Romanowsky-type stain; field centered on one cell; peripheral blood smear — 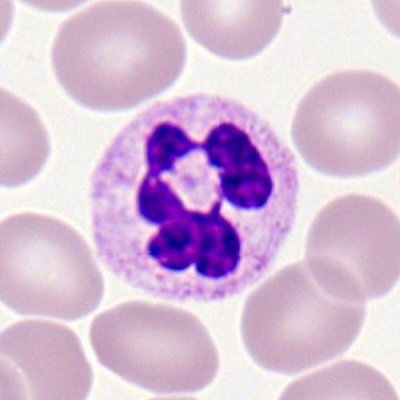
Q: What cell is this?
A: It is a polymorphonuclear neutrophil.